Brightfield microscopy, 40× oil immersion · bone marrow aspirate smear
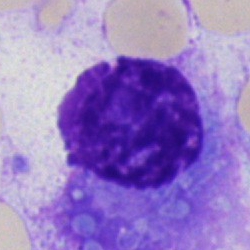
The cell shown is an artefact.